250×250; bone marrow smear; single-cell crop — 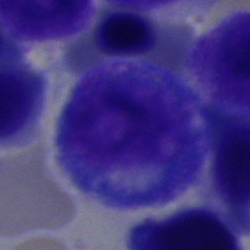Morphology — promyelocyte.